Single-cell crop. 250×250. Bone marrow smear: 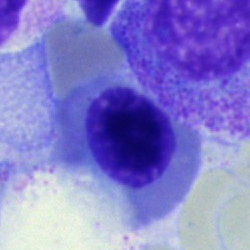 Specimen: bone marrow aspirate smear.
Cell: erythroblast.
Lineage: erythroid.